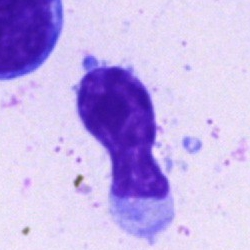
Bone marrow smear showing a lymphocyte.